Bone marrow smear
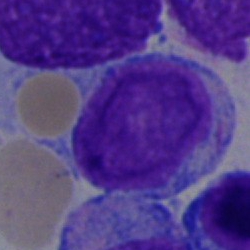
The cell type is blast.